Bone marrow aspirate smear.
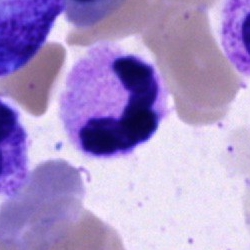{"cell_type": "neutrophil (segmented)"}